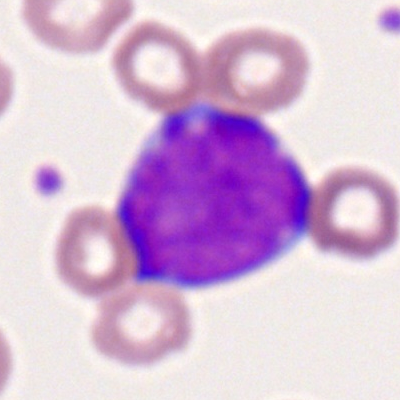

Q: What cell is this?
A: A myeloid blast.